Peripheral blood smear.
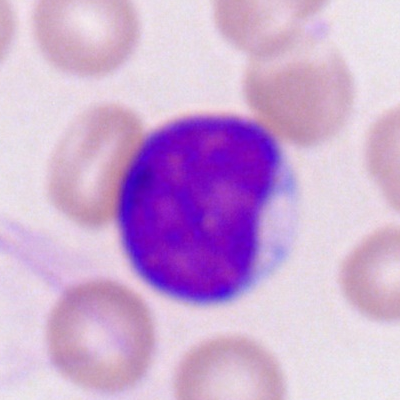Impression — myeloid blast.